Bone marrow smear:
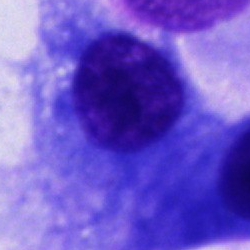

Q: What is the morphological classification of this cell?
A: It is an other cell.